Bone marrow aspirate smear.
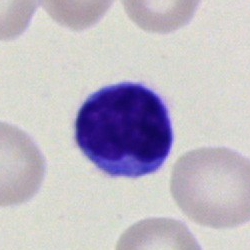

Lymphocyte.